Cropped around one cell; 40× objective, oil immersion; bone marrow smear — 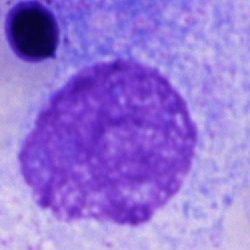 Classification: artefact.